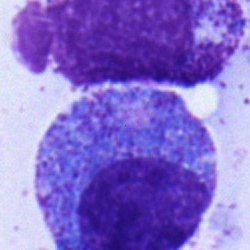
Progranulocyte.